Bone marrow smear: 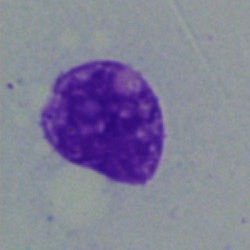 Q: What is shown here?
A: An artefact.